Bone marrow smear — 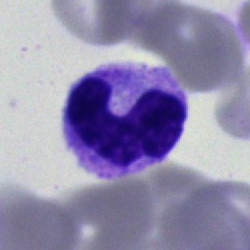

Q: What type of cell is this?
A: A band-form neutrophil.